40× objective, oil immersion · bone marrow aspirate smear · 250×250 px — 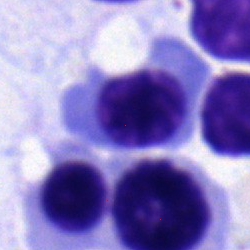

Morphology — erythroblast.